Brightfield microscopy, 40× oil immersion; bone marrow smear
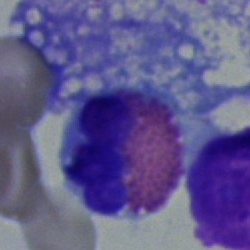

This is an eosinophilic granulocyte.